Bone marrow smear.
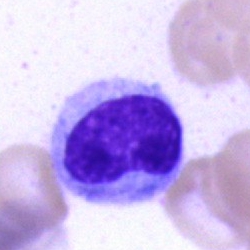Impression — lymphocyte.